Field centered on one cell; bone marrow aspirate smear.
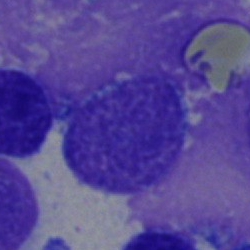 Cell: artifact.